Bone marrow smear · 40× objective, oil immersion: 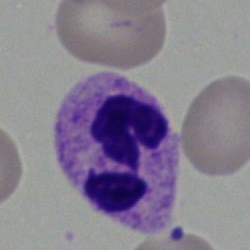Showing a neutrophil (segmented).